Bone marrow smear:
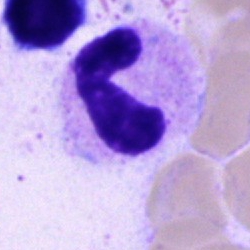 This is a stab cell.